Bone marrow smear:
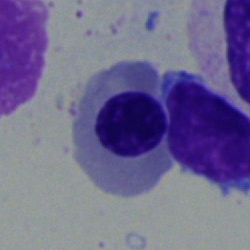Cell type = nucleated red blood cell.